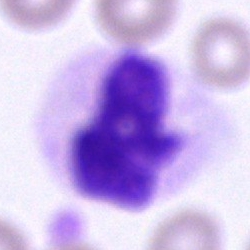Unidentifiable cell.